Bone marrow aspirate smear.
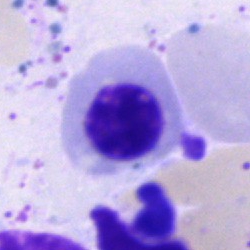

Cell — normoblast.